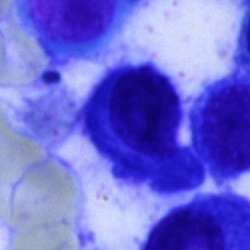 Cell — plasmacyte.